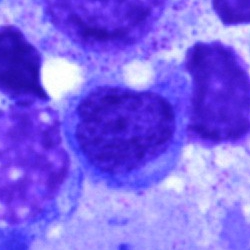

Specimen: bone marrow smear.
Morphological class: lymphocyte.
Lineage: lymphoid.